Bone marrow smear.
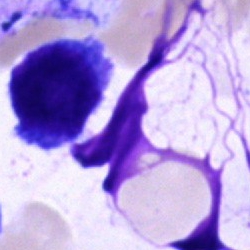

Unidentifiable cell.